Bone marrow aspirate smear: 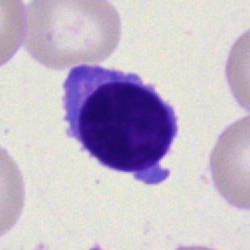

{"cell_type": "lymphocyte", "lineage": "lymphoid"}